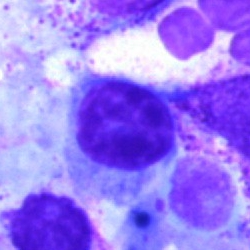 Q: What is shown here?
A: A lymphocyte.